Bone marrow aspirate smear — 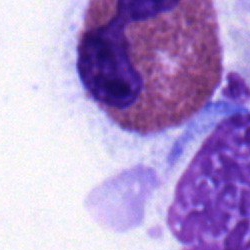
Q: What is shown here?
A: An eosinophilic granulocyte.